MGG-stained. Bone marrow smear. 250 by 250 pixels — 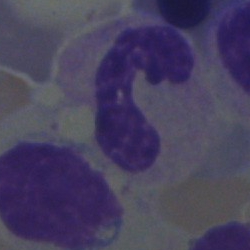

Impression — neutrophil (band).